Bone marrow aspirate smear — 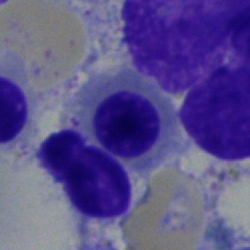
Q: What cell is this?
A: It is an erythroblast.